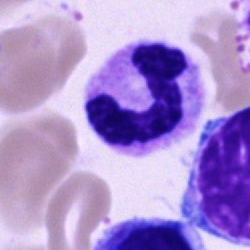

Cell = neutrophil (segmented).